Bone marrow aspirate smear. Image size 250×250:
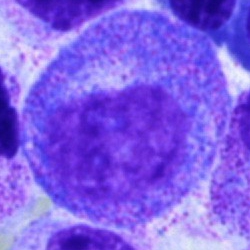 Morphological class — progranulocyte.